250×250 px; bone marrow smear — 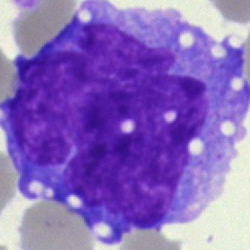
Monocyte.